250×250 px. Brightfield microscopy, 40× oil immersion. Bone marrow smear: 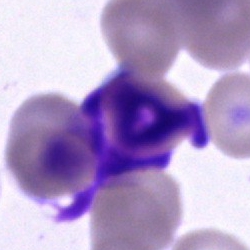

Q: What is shown here?
A: Artifact.